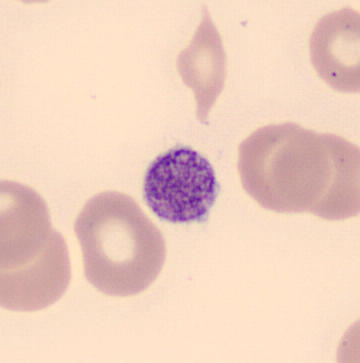

Q: What is shown here?
A: A thrombocyte. Acquisition: Peripheral blood smear.